Single-cell crop · bone marrow smear · 250 by 250 pixels: 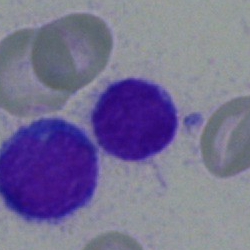
Classification = lymphocyte.